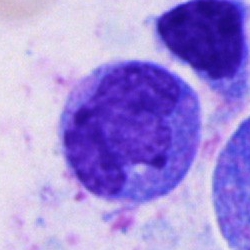The cell shown is a monocyte.